Peripheral blood film — 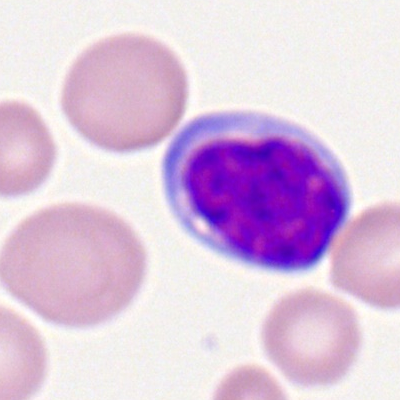

The cell shown is a lymphocyte.